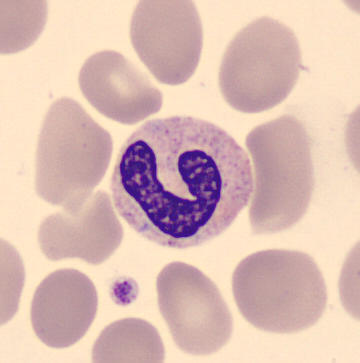
Imaged on a CellaVision DM96 analyser · field centered on one cell · peripheral blood smear.
Morphological class — stab cell.